Bone marrow aspirate smear · cropped around one cell.
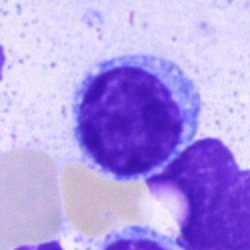 Morphology consistent with a lymphocyte.